Bone marrow aspirate smear · field centered on one cell.
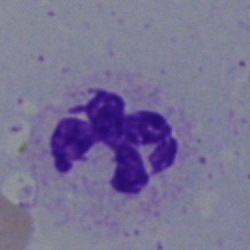
Q: What type of cell is this?
A: Polymorphonuclear neutrophil.